250×250 · bone marrow aspirate smear · 40× objective, oil immersion: 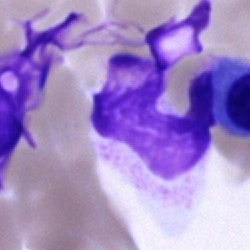 Q: What is shown here?
A: It is an artefact.